Bone marrow aspirate smear
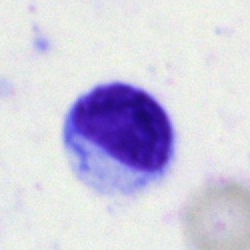
The cell shown is a lymphocyte.